Bone marrow aspirate smear · 40× oil immersion · Pappenheim-stained — 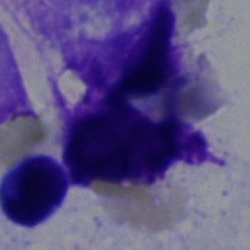{"cell_type": "artefact"}